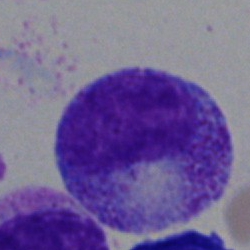 Q: What type of cell is this?
A: This is a promyelocyte.